Brightfield, 40× oil-immersion objective · bone marrow smear
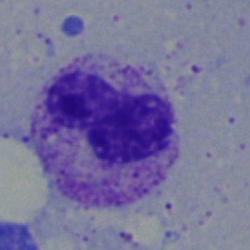

Morphology consistent with a metamyelocyte.